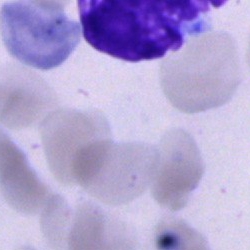

The morphological class is artifact.